Bone marrow aspirate smear · cropped around one cell.
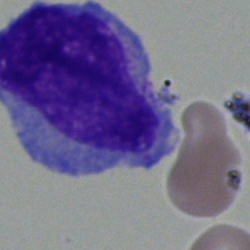
The morphological class is blast.